May-Grünwald-Giemsa/Pappenheim stain. Bone marrow smear
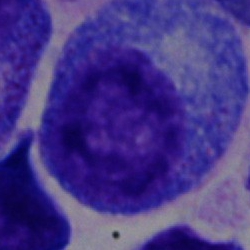
Morphological class = promyelocyte.